Bone marrow smear; 250×250 — 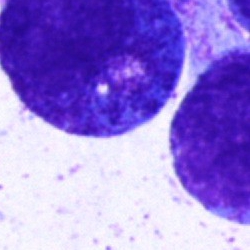 The classification is promyelocyte.